250×250. Bone marrow aspirate smear — 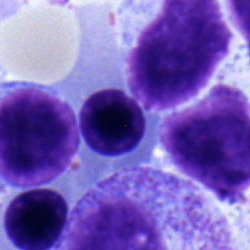

{"cell_type": "erythroblast"}